250×250; bone marrow aspirate smear; cropped around one cell.
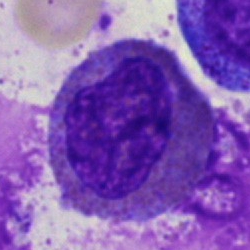
Q: Which cell type is shown here?
A: An eosinophil.